Bone marrow aspirate smear. May-Grünwald-Giemsa/Pappenheim stain — 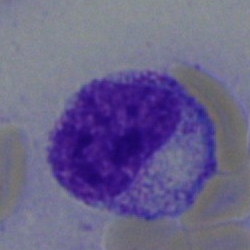 Morphology consistent with a metamyelocyte.